Bone marrow smear: 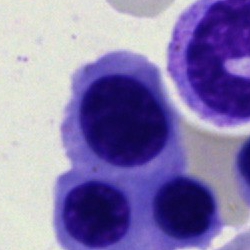
A nucleated red cell.